MGG-stained. Bone marrow smear.
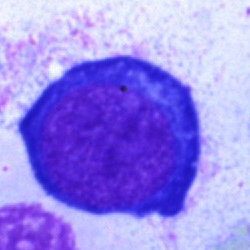

Morphology consistent with a nucleated red cell.